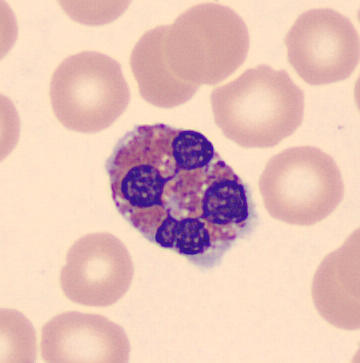 Preparation: Peripheral blood smear.
An eosinophilic granulocyte.